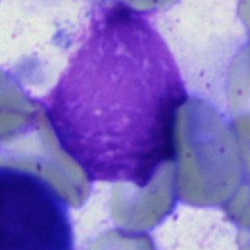Artefact.